Bone marrow aspirate smear.
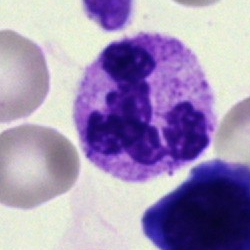
Cell type = segmented neutrophil.